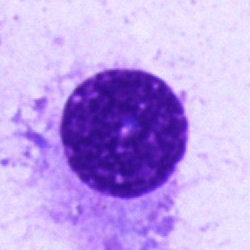
Specimen: bone marrow aspirate smear.
Morphological class: plasmacyte.